Brightfield microscopy, 40× oil immersion · bone marrow aspirate smear.
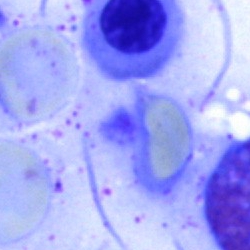Cell at the center identified as a normoblast.